Bone marrow smear.
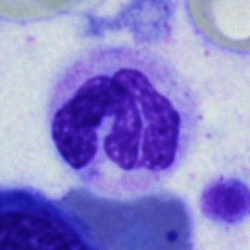

{"cell_type": "segmented neutrophil", "lineage": "myeloid"}